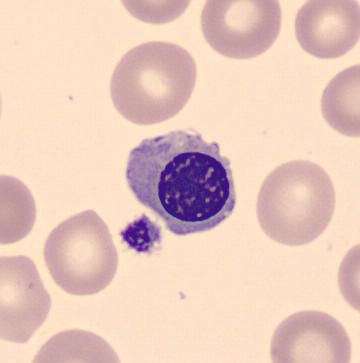The morphological class is nucleated red cell.